Bone marrow smear: 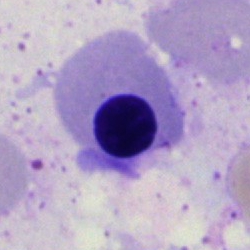Morphological class = normoblast.